Bone marrow smear: 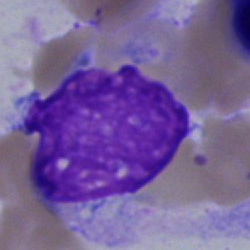
Q: What is shown here?
A: It is an artifact.